100× objective, oil immersion · peripheral blood film: 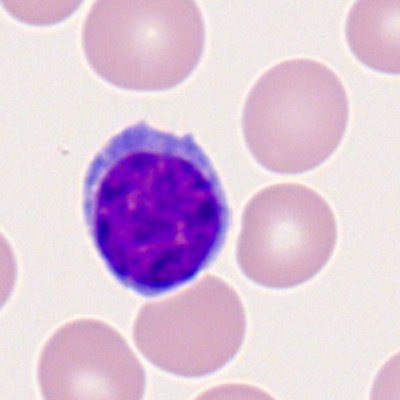Specimen: peripheral blood smear.
Cell: typical lymphocyte.